Brightfield, 40× oil-immersion objective · bone marrow smear
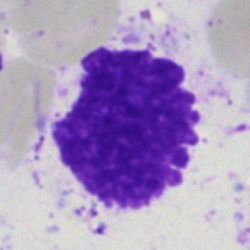

Morphological class = artefact.